Bone marrow smear — 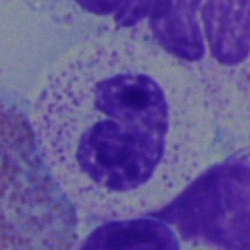
Q: What type of cell is this?
A: It is a metamyelocyte.